Bone marrow aspirate smear. Single-cell crop
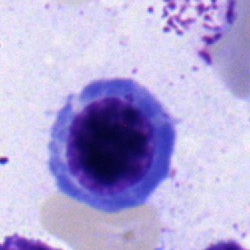Morphology → nucleated red blood cell.